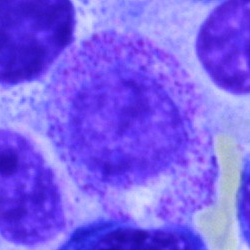
Classification: myelocyte.